Bone marrow aspirate smear.
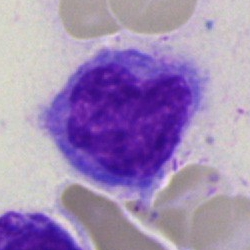Q: What cell is this?
A: This is a monocyte.